Image size 250×250 · bone marrow aspirate smear — 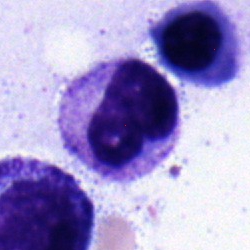Showing a neutrophil (band).